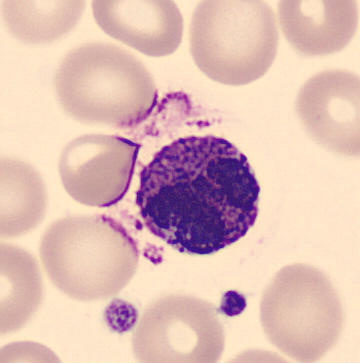 Q: Identify the cell.
A: This is a basophil.